Pappenheim-stained; bone marrow smear
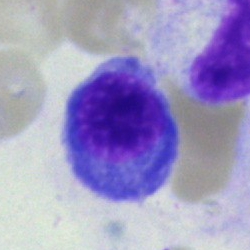
The cell is erythroblast.